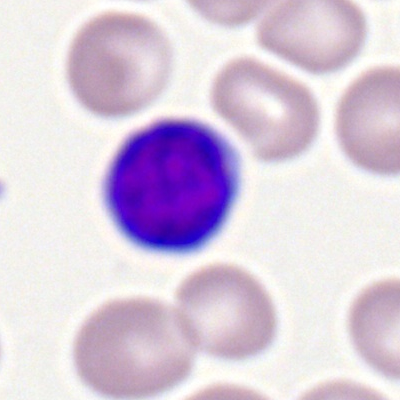 Cell type: typical lymphocyte.